Bone marrow smear. Image size 250×250. Field centered on one cell.
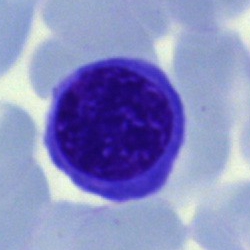

Nucleated red cell.